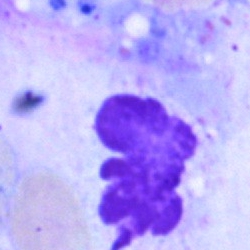
An artifact on a bone marrow smear.